Bone marrow aspirate smear. Brightfield microscopy, 40× oil immersion — 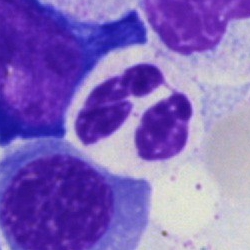Q: Which cell type is shown here?
A: A segmented neutrophil.